Bone marrow smear:
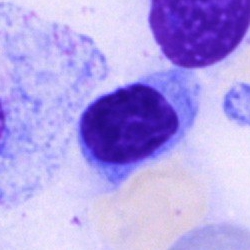 Morphology consistent with a lymphocyte.